Bone marrow smear; cell of interest centered in the field; 250×250: 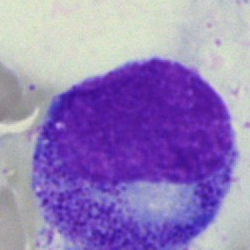

Specimen: bone marrow aspirate smear.
Classification: promyelocyte.
Lineage: myeloid.